May-Grünwald-Giemsa/Pappenheim stain; bone marrow aspirate smear:
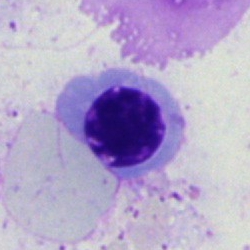
Impression → normoblast.